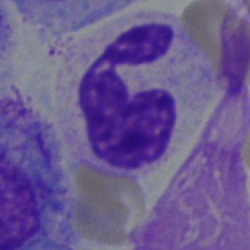

Impression → segmented neutrophil.